Bone marrow smear; cropped around one cell; Pappenheim-stained — 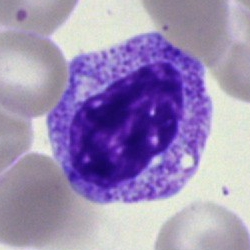
Myelocyte.